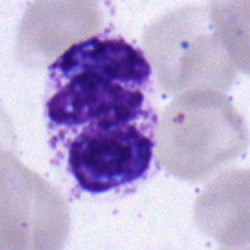

Impression → polymorphonuclear neutrophil.